Bone marrow smear. May-Grünwald-Giemsa stain: 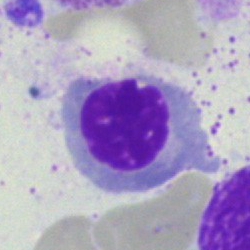

Cell — normoblast.